Bone marrow smear; image size 250×250.
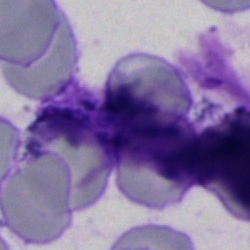
Impression — artifact.